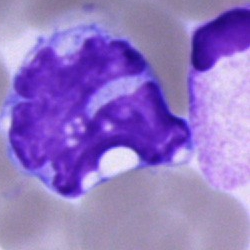
The cell is monocyte.